Peripheral blood smear — 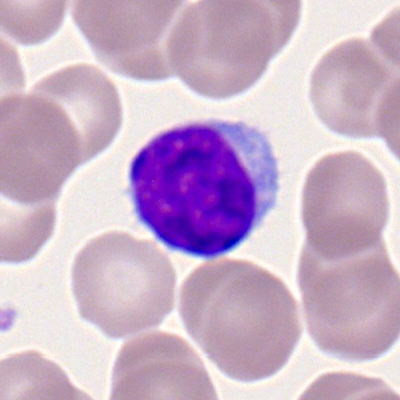 Classification — typical lymphocyte.